Bone marrow aspirate smear · May-Grünwald-Giemsa/Pappenheim stain
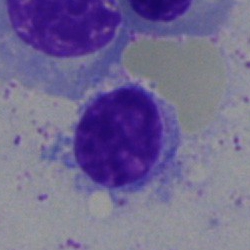
The morphological class is lymphocyte.